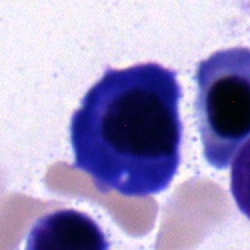This is a plasmacyte.